Brightfield, 40× oil-immersion objective. Bone marrow aspirate smear:
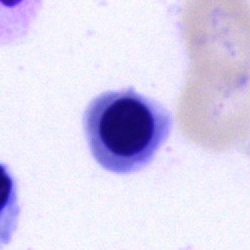
Impression — nucleated red blood cell.